Peripheral blood film
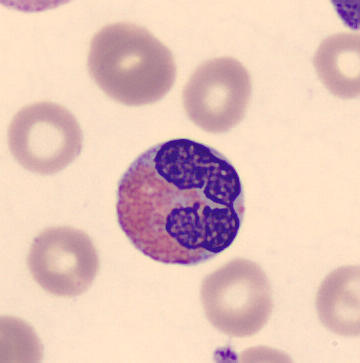
An eosinophil.